Bone marrow aspirate smear: 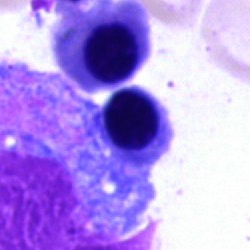

Morphology — nucleated red cell.